Bone marrow aspirate smear — 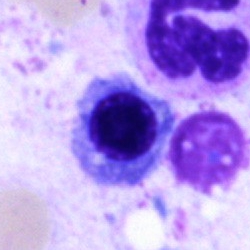 This is a normoblast.